May-Grünwald-Giemsa/Pappenheim stain; bone marrow smear; 40× objective, oil immersion
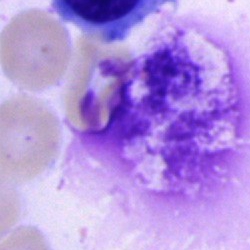

Specimen: bone marrow smear.
Morphological class: artifact.